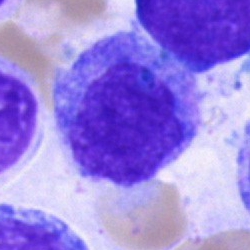
Classification: monocyte.